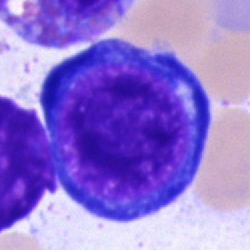

Cell type — proerythroblast.